Bone marrow smear
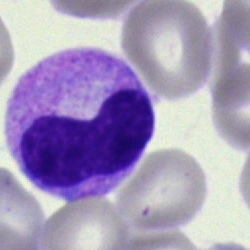
Morphology → band neutrophil.